Bone marrow aspirate smear.
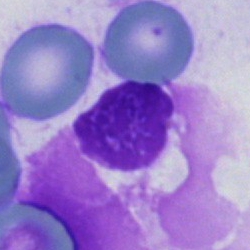 {"cell_type": "artefact"}